May-Grünwald-Giemsa stain. Bone marrow aspirate smear: 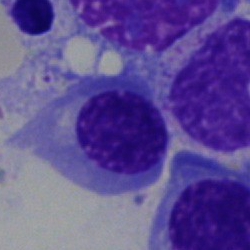Nucleated red blood cell.